Image size 400×400; peripheral blood smear:
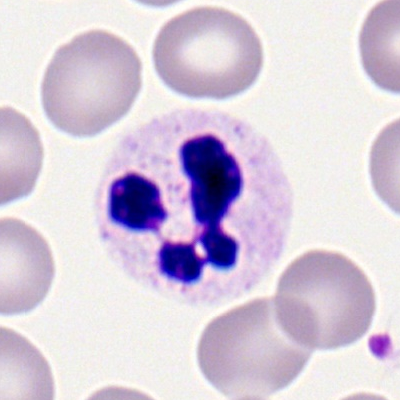

Segmented neutrophil.